Bone marrow smear · 40× objective, oil immersion · MGG-stained
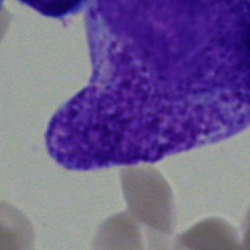 Showing a blast.